Brightfield, 100× oil-immersion objective · field centered on one cell · peripheral blood smear
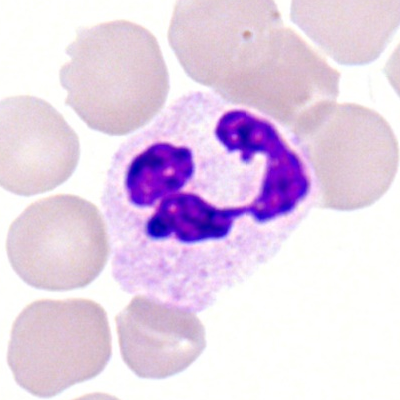Cell type — segmented neutrophil.